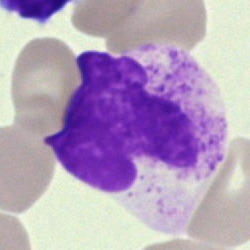

Q: What is shown here?
A: It is an artifact.